Bone marrow aspirate smear.
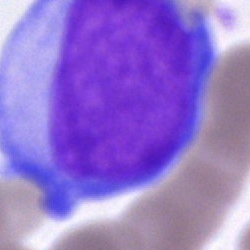 A blast cell.